Bone marrow aspirate smear: 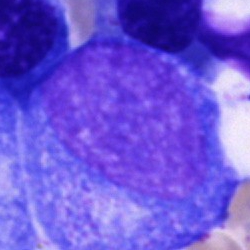
Morphological class = promyelocyte.